Bone marrow aspirate smear; 40× objective, oil immersion:
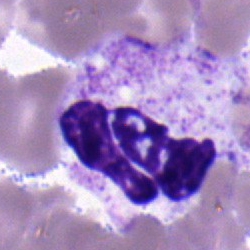
Cell = segmented neutrophil.